Bone marrow smear
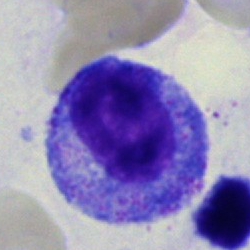

Morphological class = promyelocyte.